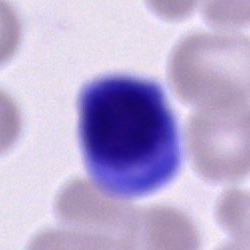 An unidentifiable cell on a bone marrow smear.